Bone marrow smear: 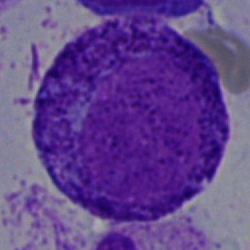Specimen: bone marrow smear.
Classification: promyelocyte.
Lineage: myeloid.